Peripheral blood smear.
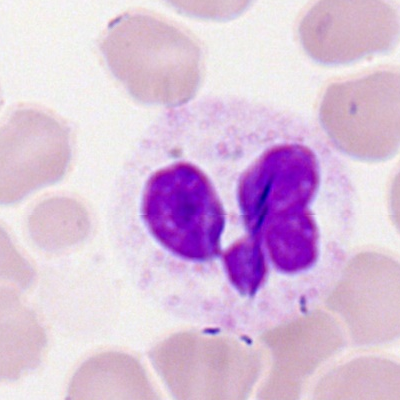 Specimen: peripheral blood film.
Cell: segmented neutrophil.